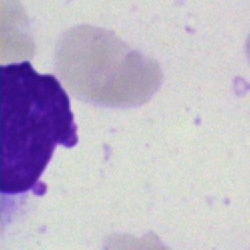
Classification: lymphocyte.